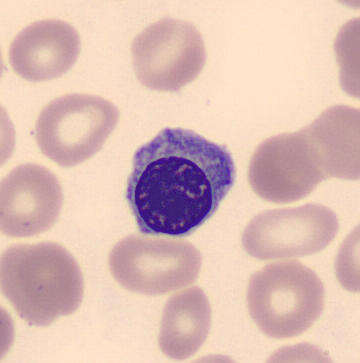

Q: What type of cell is this?
A: Erythroblast. Peripheral blood film.